Brightfield, 40× oil-immersion objective. 250 by 250 pixels. Bone marrow smear — 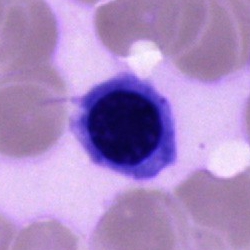 Classification = erythroblast.